Bone marrow aspirate smear:
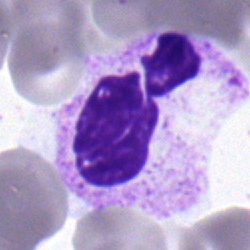

This is a neutrophil (segmented).